Bone marrow smear. 250 by 250 pixels. Single-cell crop: 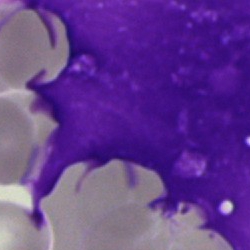Q: What is shown here?
A: An artefact.